Bone marrow smear:
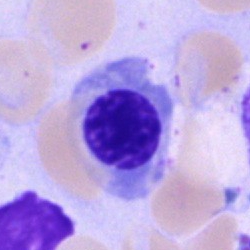 Morphology consistent with a nucleated red blood cell.